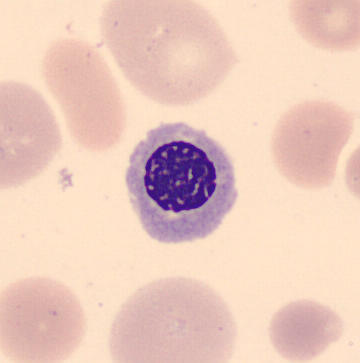

Acquisition: Peripheral blood smear. Morphological class: nucleated red blood cell.